Bone marrow smear
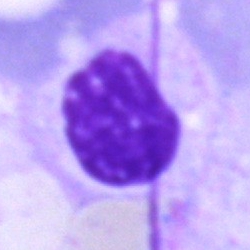Specimen: bone marrow smear.
Morphological class: artifact.